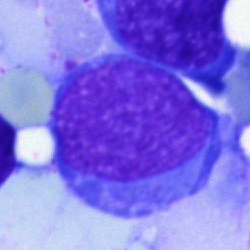

Bone marrow aspirate smear, cell at the center — blast.